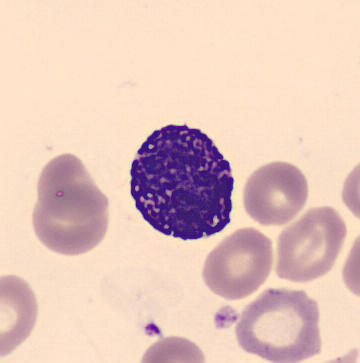 Acquisition: CellaVision DM96 digital cell image. Peripheral blood smear. Q: What is this?
A: It is a basophil.